Bone marrow smear.
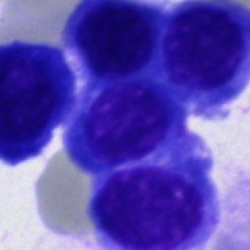
Cell type = nucleated red blood cell.